Bone marrow smear.
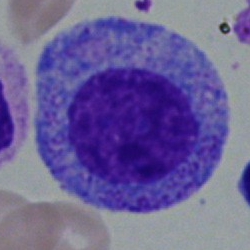

The cell shown is a promyelocyte.